Bone marrow aspirate smear:
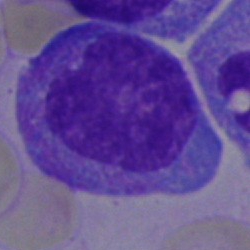
Showing a promyelocyte.